Bone marrow smear · MGG-stained.
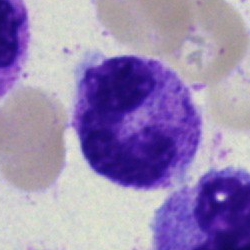 The cell type is neutrophil (band).